Bone marrow aspirate smear. Pappenheim-stained:
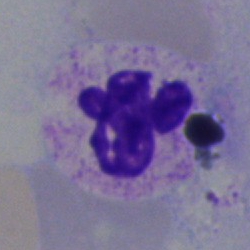

Classification = neutrophil (segmented).